Bone marrow smear:
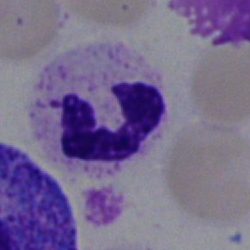Morphological class: neutrophil (segmented).